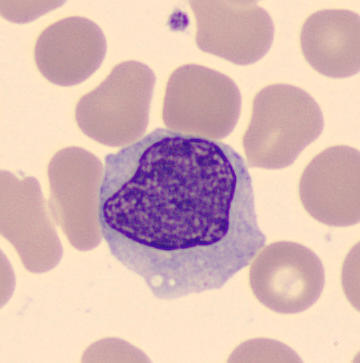
The cell type is monocyte.
Image: Peripheral blood film.